Pappenheim-stained · bone marrow smear · brightfield, 40× oil-immersion objective — 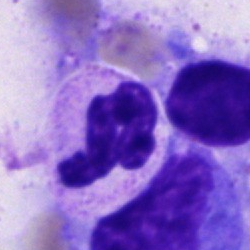

Q: Identify the cell.
A: It is a polymorphonuclear neutrophil.